Bone marrow smear · 40× objective, oil immersion.
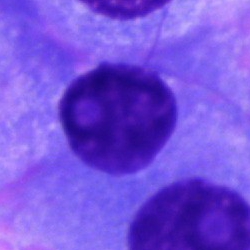
Cell = plasmacyte.